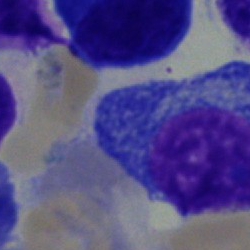
The cell shown is a plasmacyte.